May-Grünwald-Giemsa/Pappenheim stain; bone marrow smear:
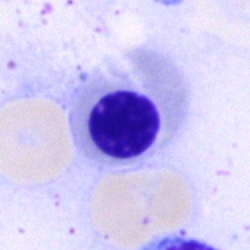

Specimen: bone marrow aspirate smear.
Morphological class: normoblast.
Lineage: erythroid.